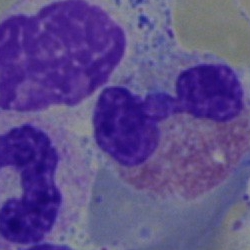
Impression — eosinophil.